Peripheral blood film · 400×400 · 100× objective, oil immersion: 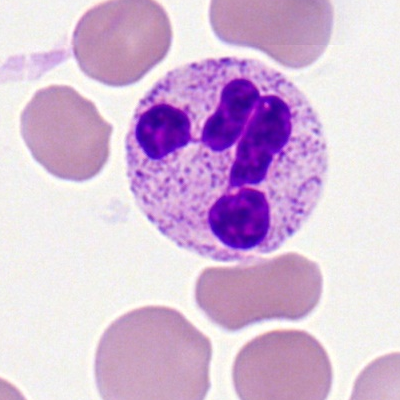

Cell — neutrophil (segmented).